Bone marrow smear. 40× objective, oil immersion — 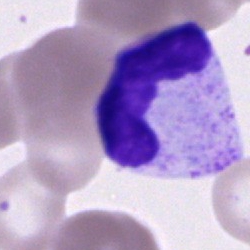 Cell type — band-form neutrophil.